May-Grünwald-Giemsa stain · bone marrow smear:
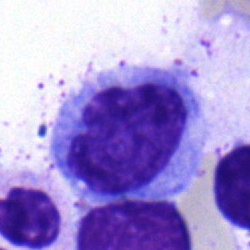 Specimen: bone marrow aspirate smear.
Cell type: monocyte.
Lineage: myeloid.